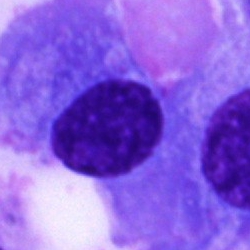
The classification is plasma cell.